Image size 250×250 · Pappenheim-stained · bone marrow aspirate smear: 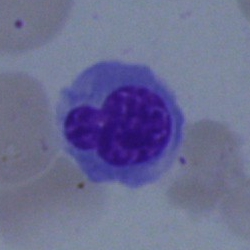Q: What is the morphological classification of this cell?
A: An erythroblast.